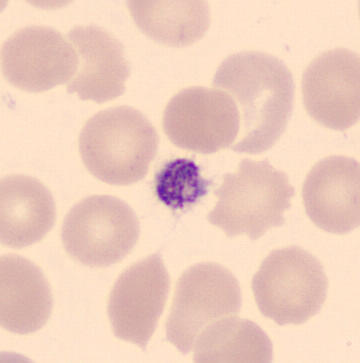

Classification — thrombocyte.
Preparation: 360×363. Peripheral blood film.